Bone marrow aspirate smear
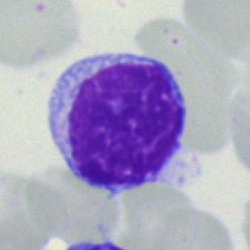Lymphocyte.